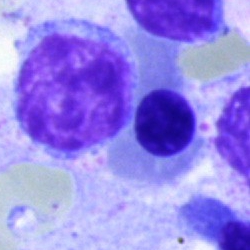
{"cell_type": "erythroblast", "lineage": "erythroid"}